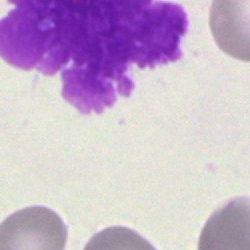 Cell: artifact.